Single-cell crop · bone marrow aspirate smear.
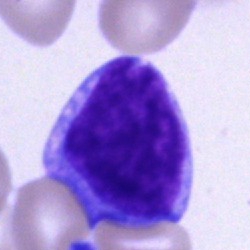
This is a blast cell.